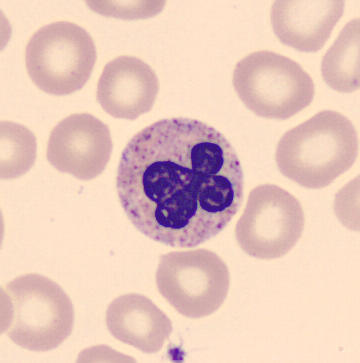

Specimen: peripheral blood smear.
Morphological class: segmented neutrophil.
Lineage: myeloid.